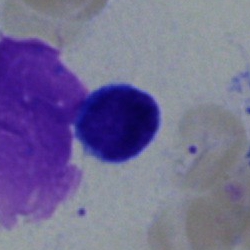 Q: What type of cell is this?
A: This is a lymphocyte.